Bone marrow smear; brightfield, 40× oil-immersion objective; 250×250 px — 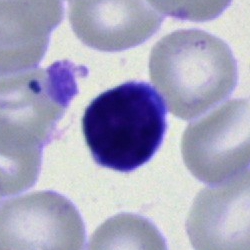
Q: What cell is this?
A: Lymphocyte.